Cell of interest centered in the field · MGG-stained · bone marrow aspirate smear:
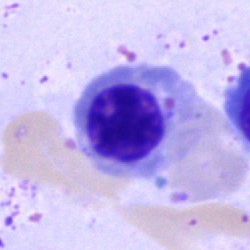
The classification is nucleated red cell.